Image size 250×250. Bone marrow smear. Cropped around one cell — 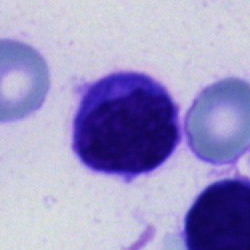

Morphology consistent with an other cell.